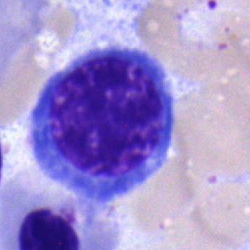

Q: What is the morphological classification of this cell?
A: This is a nucleated red cell.